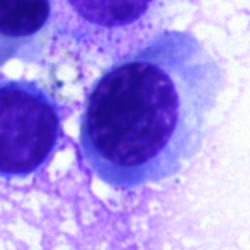 Morphology → basophilic granulocyte.